40× objective, oil immersion · bone marrow aspirate smear · May-Grünwald-Giemsa stain — 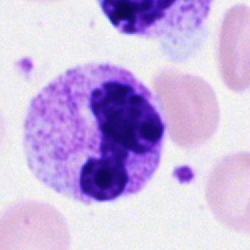

Q: What is the morphological classification of this cell?
A: This is a neutrophil (segmented).